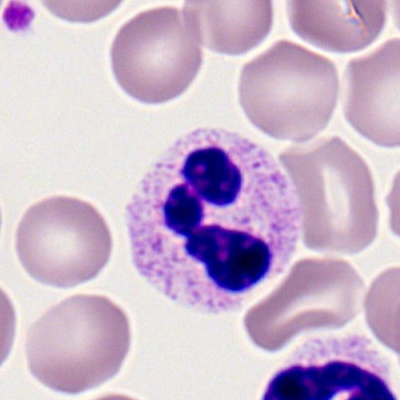 Specimen: peripheral blood smear.
Cell: neutrophil (segmented).